Bone marrow smear · image size 250×250 · single-cell crop: 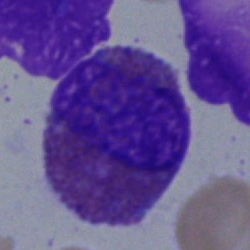

Cell type: eosinophilic granulocyte.